Brightfield microscopy, 40× oil immersion; bone marrow aspirate smear.
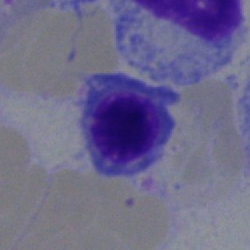 Morphology consistent with a nucleated red cell.